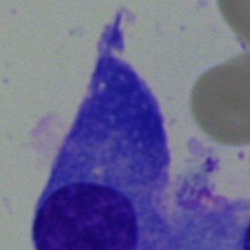
Q: What is the morphological classification of this cell?
A: It is a plasma cell.